Bone marrow smear; 250×250 px; May-Grünwald-Giemsa stain: 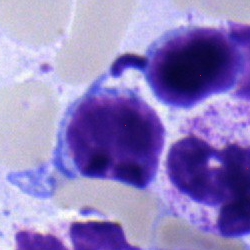
This is a lymphocyte.